M8 digital microscope (Precipoint), 100× oil immersion · peripheral blood smear · cropped around one cell:
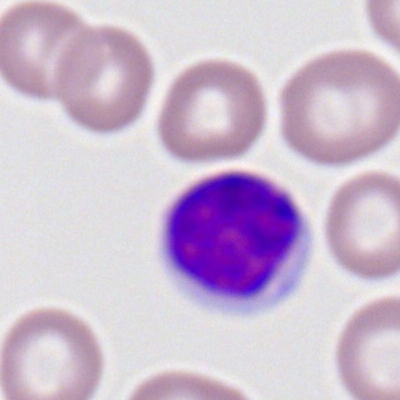 A typical lymphocyte.